Bone marrow smear: 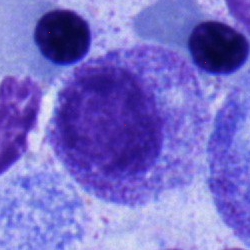

Specimen: bone marrow aspirate smear.
Cell: myelocyte.